Bone marrow smear.
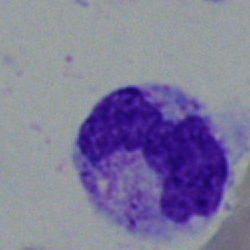Morphology — monocyte.